Bone marrow smear: 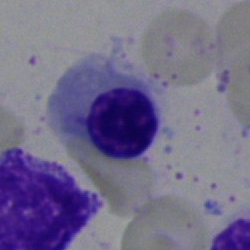

Morphological class — nucleated red cell.